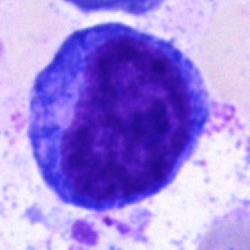
Specimen: bone marrow smear.
Cell type: blast.